Peripheral blood smear · Romanowsky-type stain — 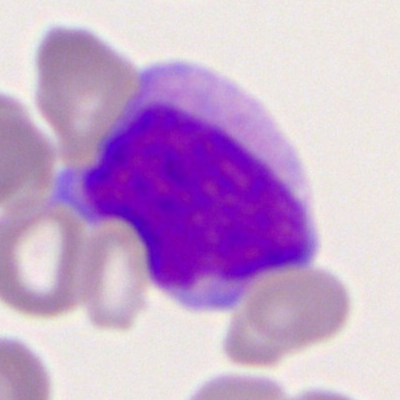
Morphology → myeloblast.